Bone marrow smear
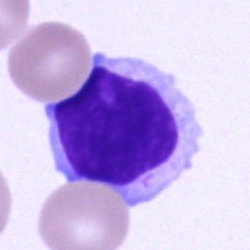 Q: What is shown here?
A: It is a lymphocyte.